Bone marrow aspirate smear: 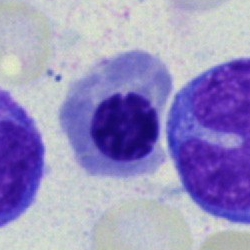 Q: Which cell type is shown here?
A: Nucleated red blood cell.